Bone marrow smear:
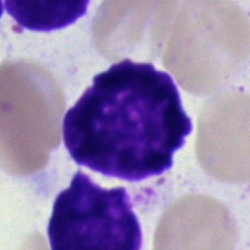This is an artefact.